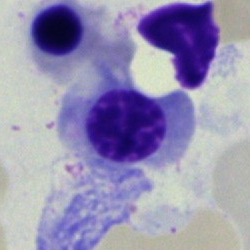Q: Identify the cell.
A: An erythroblast.